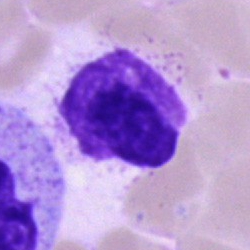

Q: What is shown here?
A: An artifact.